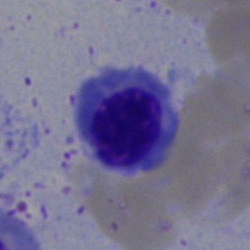

This is an erythroblast.